Image size 250×250 · bone marrow smear:
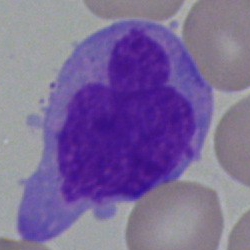

Morphology → monocyte.